Pappenheim-stained. 250×250. Bone marrow aspirate smear.
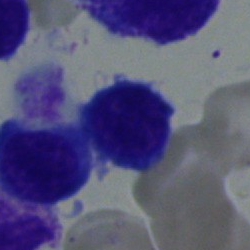Cell type — lymphocyte.